Cropped around one cell. Bone marrow aspirate smear: 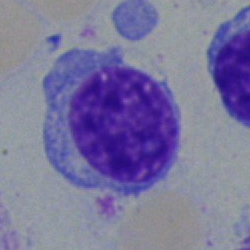 Cell at the center identified as a lymphocyte.